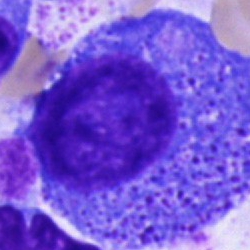
Impression → progranulocyte.